Bone marrow aspirate smear — 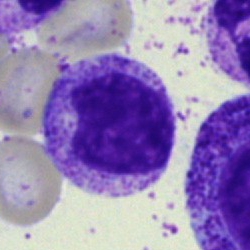

The cell shown is a myelocyte.